Brightfield microscopy, 40× oil immersion; bone marrow smear; Pappenheim-stained: 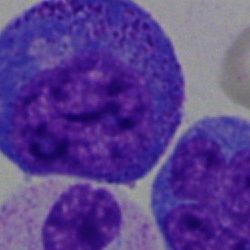

This is a promyelocyte.